Bone marrow aspirate smear; single-cell crop
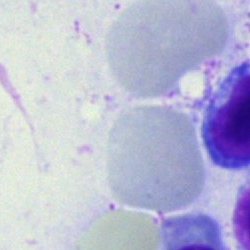 This is an unidentifiable cell.